Image size 250×250 · bone marrow smear.
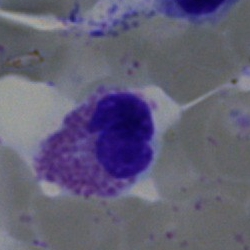 {"cell_type": "eosinophil"}